Bone marrow aspirate smear.
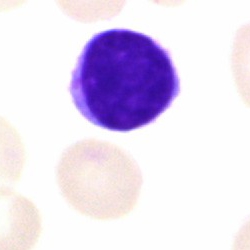

Impression → lymphocyte.